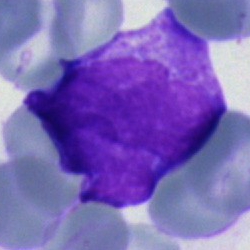
A blast cell on a bone marrow smear.